Bone marrow smear
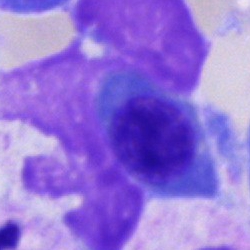The cell shown is an erythroblast.